Field centered on one cell. Bone marrow aspirate smear. 40× objective, oil immersion.
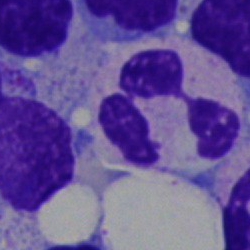Specimen: bone marrow smear.
Morphological class: segmented neutrophil.
Lineage: myeloid.